250 by 250 pixels. Bone marrow smear. Field centered on one cell
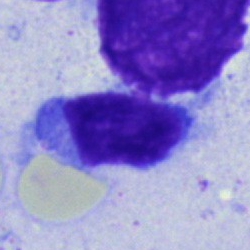

A lymphocyte.